Bone marrow smear.
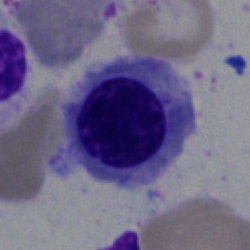{"cell_type": "erythroblast", "lineage": "erythroid"}